250×250 · bone marrow aspirate smear:
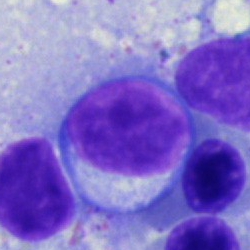

Lymphocyte.